Peripheral blood film — 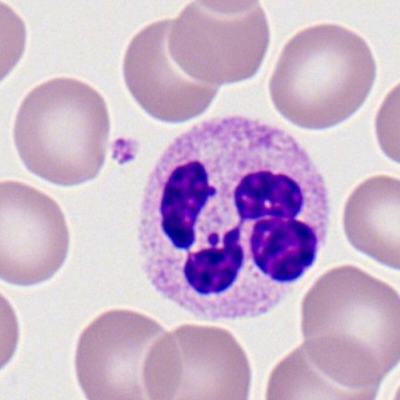
{"cell_type": "neutrophil (segmented)", "lineage": "myeloid"}